Bone marrow aspirate smear; 250×250: 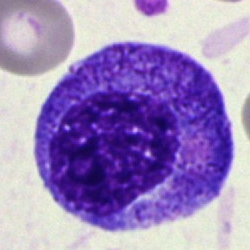
Specimen: bone marrow aspirate smear.
Cell: promyelocyte.
Lineage: myeloid.